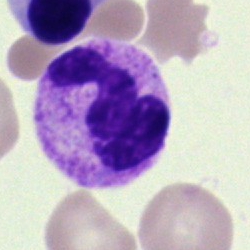 Classification: neutrophil (segmented).